Bone marrow aspirate smear. MGG-stained — 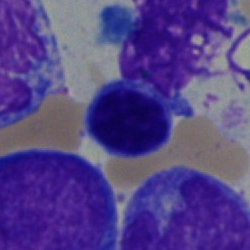The cell shown is a lymphocyte.